Bone marrow aspirate smear: 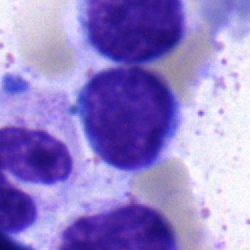The morphological class is lymphocyte.